Cell of interest centered in the field · bone marrow aspirate smear · 40× objective, oil immersion: 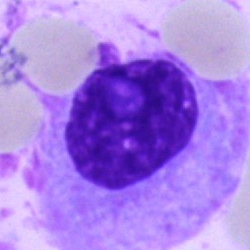 The morphological class is plasma cell.